Cropped around one cell; bone marrow smear; brightfield microscopy, 40× oil immersion:
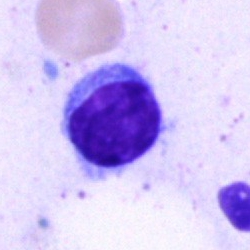The cell type is lymphocyte.